40× oil immersion · bone marrow aspirate smear:
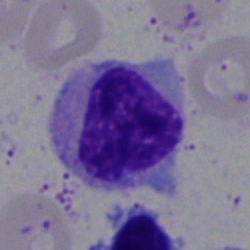Q: Which cell type is shown here?
A: It is a myelocyte.